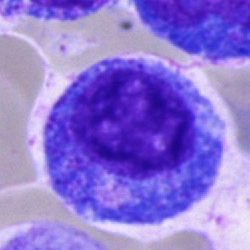
Classification — progranulocyte.